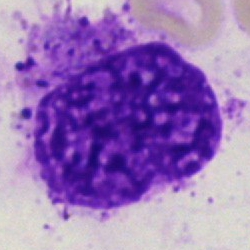 Cell at the center identified as an artifact.